Brightfield microscopy, 40× oil immersion; bone marrow smear:
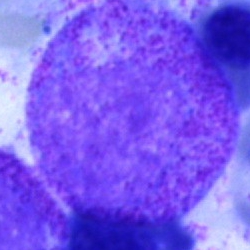

Classification = myelocyte.